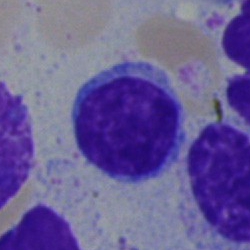 Single-cell crop from a bone marrow smear: lymphocyte.